MGG-stained · bone marrow aspirate smear: 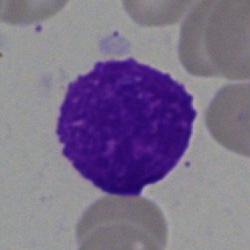Q: What is shown here?
A: An artifact.